Romanowsky-stained · peripheral blood smear — 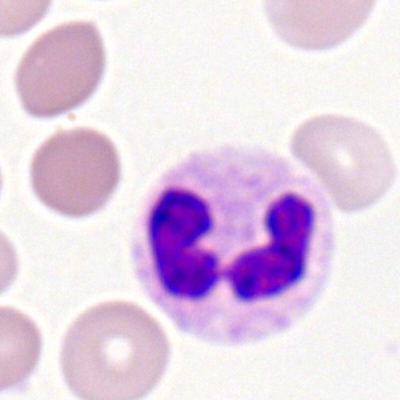

Showing a neutrophil (segmented).